Bone marrow smear.
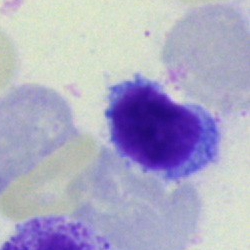

Showing a lymphocyte.